Bone marrow smear · 250 by 250 pixels — 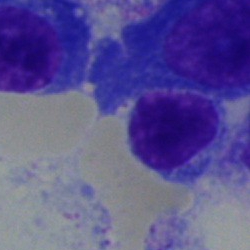

Specimen: bone marrow smear.
Classification: lymphocyte.
Lineage: lymphoid.